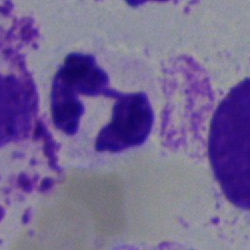

A segmented neutrophil on a bone marrow smear.